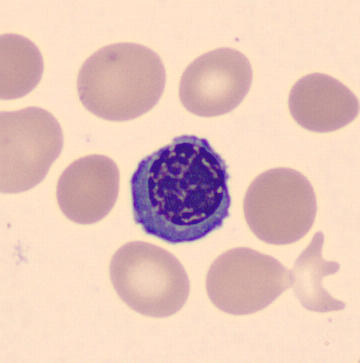 Q: Which cell type is shown here?
A: This is a nucleated red cell.